Bone marrow smear — 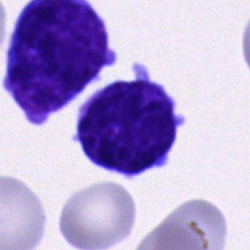

Impression → blast.